Bone marrow aspirate smear · single-cell crop
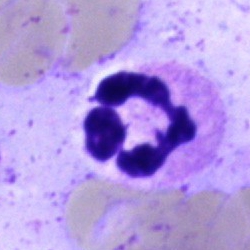 Q: Which cell type is shown here?
A: A segmented neutrophil.